CellaVision DM96. Peripheral blood film
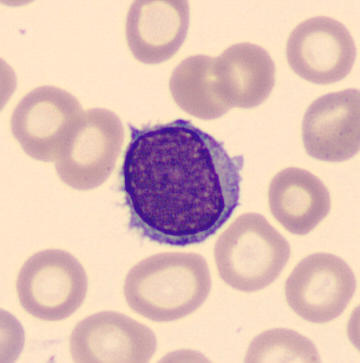Cell type = lymphocyte.